Brightfield, 40× oil-immersion objective. Bone marrow aspirate smear: 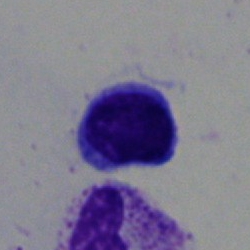
Lymphocyte.